Bone marrow aspirate smear.
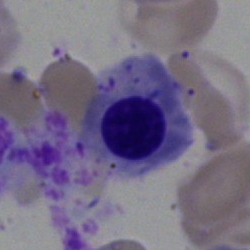Showing an erythroblast.